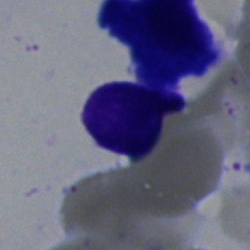
Q: What is shown here?
A: An artefact.